Bone marrow smear:
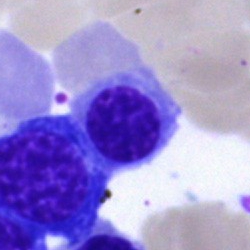

Specimen: bone marrow smear.
Cell type: erythroblast.